Bone marrow aspirate smear: 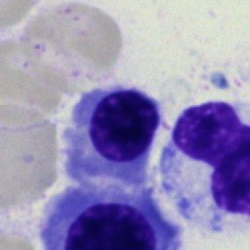Impression — nucleated red cell.